Image size 250×250; bone marrow smear:
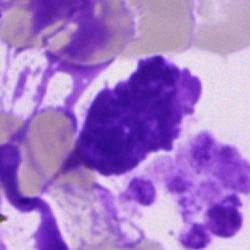
The cell shown is an artefact.